Bone marrow smear: 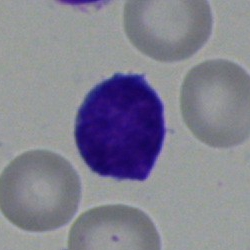
The cell is lymphocyte.